Brightfield microscopy, 40× oil immersion; May-Grünwald-Giemsa/Pappenheim stain; bone marrow smear:
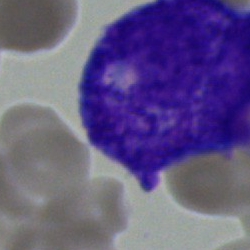Showing a blast cell.